Bone marrow smear. Image size 250×250. Cell of interest centered in the field:
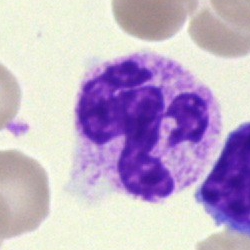

The cell shown is a polymorphonuclear neutrophil.